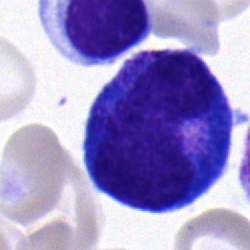 Classification = promyelocyte.